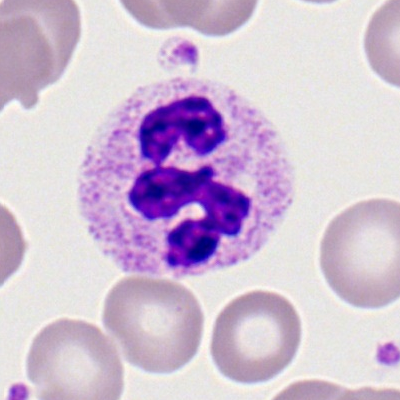Specimen: peripheral blood smear.
Cell: polymorphonuclear neutrophil.
Lineage: myeloid.